Bone marrow smear: 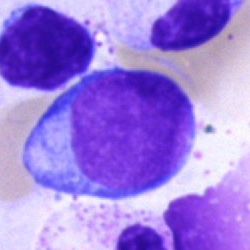 Specimen: bone marrow aspirate smear.
Cell: blast.